Bone marrow smear.
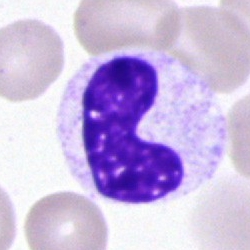Band neutrophil.